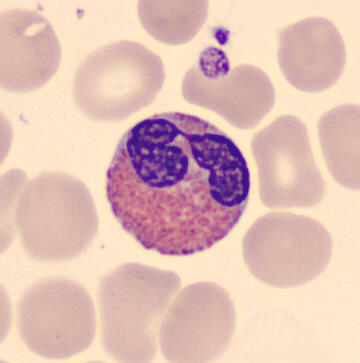

Acquisition: Image size 360×363 · peripheral blood smear.
The cell shown is an eosinophilic granulocyte.